Bone marrow aspirate smear; Pappenheim-stained.
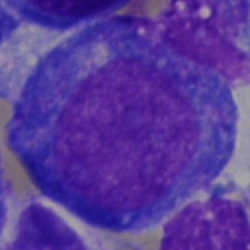{"cell_type": "blast"}